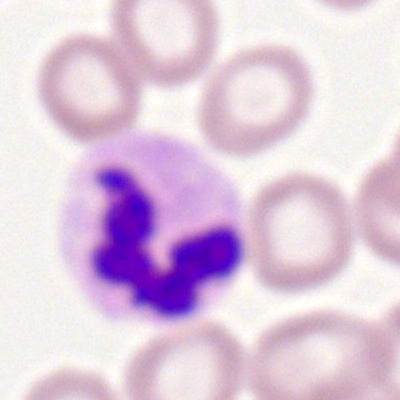Impression → segmented neutrophil.